Bone marrow aspirate smear
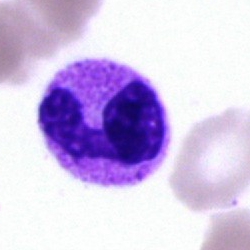

Morphological class — segmented neutrophil.